Peripheral blood smear: 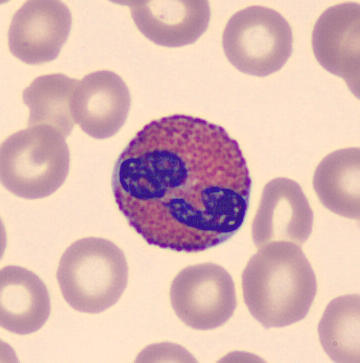Identified as an eosinophilic granulocyte.